Bone marrow smear: 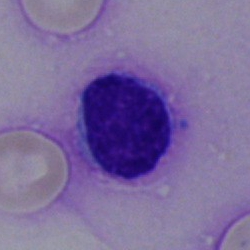
Specimen: bone marrow smear.
Morphological class: lymphocyte.
Lineage: lymphoid.